Bone marrow smear · 250 by 250 pixels · Pappenheim-stained — 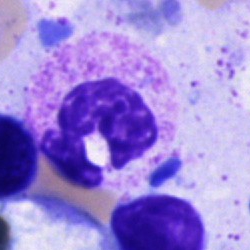
Cell type — polymorphonuclear neutrophil.